Bone marrow aspirate smear — 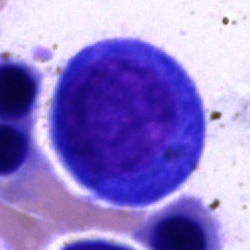 The morphological class is proerythroblast.